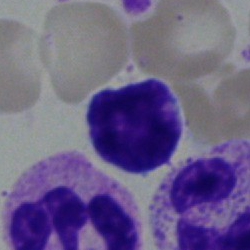

Q: What cell is this?
A: It is a lymphocyte.